Bone marrow aspirate smear. 40× objective, oil immersion:
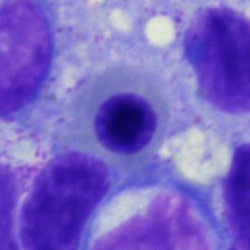Classification = normoblast.